Bone marrow aspirate smear — 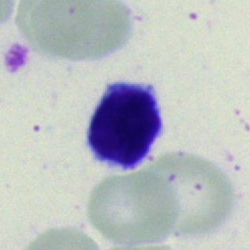Specimen: bone marrow aspirate smear.
Cell: lymphocyte.
Lineage: lymphoid.